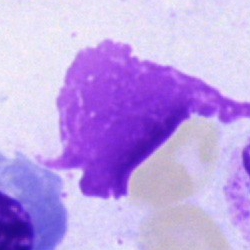Q: What is shown here?
A: An artifact.